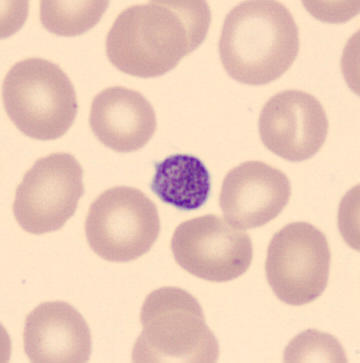Classification — platelet (thrombocyte).